Cropped around one cell · peripheral blood film · Romanowsky-type stain
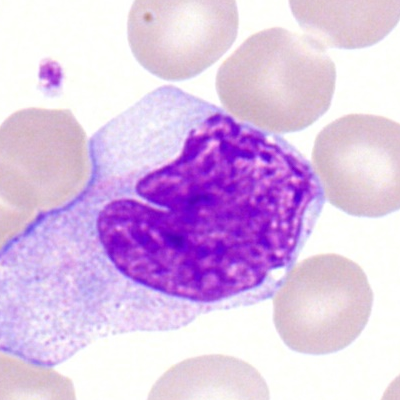

A monocyte.